Bone marrow aspirate smear · May-Grünwald-Giemsa stain · image size 250×250.
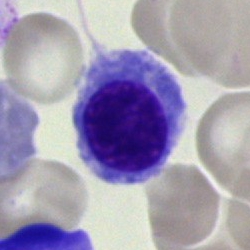

{"cell_type": "normoblast", "lineage": "erythroid"}